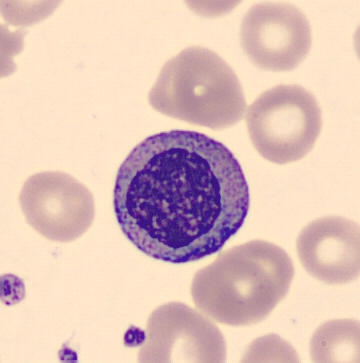 Q: What cell is this?
A: This is a myelocyte.